Bone marrow smear
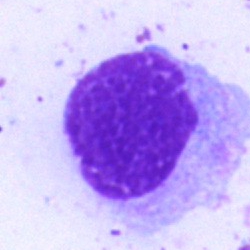 Morphological class = artifact.